40× objective, oil immersion · bone marrow aspirate smear: 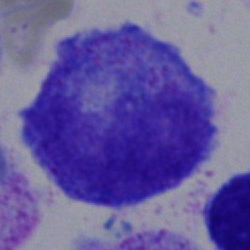
Cell — promyelocyte.